Bone marrow smear — 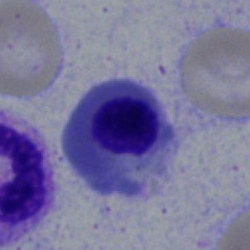The morphological class is nucleated red blood cell.